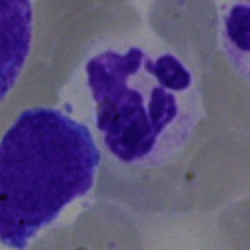

{"cell_type": "neutrophil (segmented)", "lineage": "myeloid"}